Bone marrow smear:
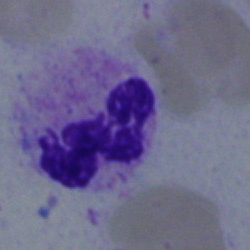 This is a polymorphonuclear neutrophil.